250×250 · bone marrow aspirate smear · May-Grünwald-Giemsa stain:
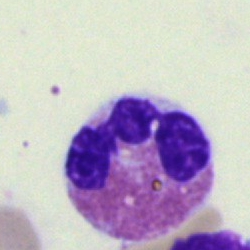{"cell_type": "eosinophil", "lineage": "myeloid"}